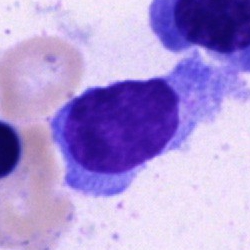 The cell shown is a lymphocyte.